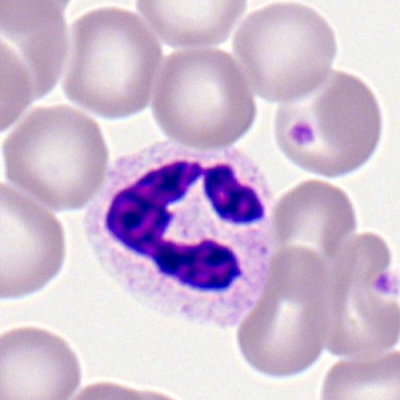Q: What is shown here?
A: This is a neutrophil (segmented).